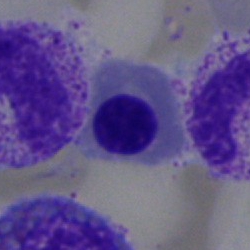 Cell — nucleated red blood cell.